Pappenheim-stained · bone marrow smear: 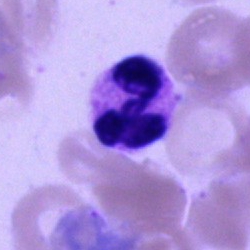 Morphological class — polymorphonuclear neutrophil.